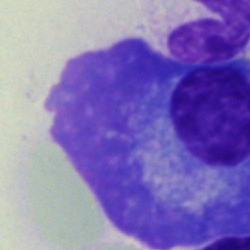
Showing a plasmacyte.